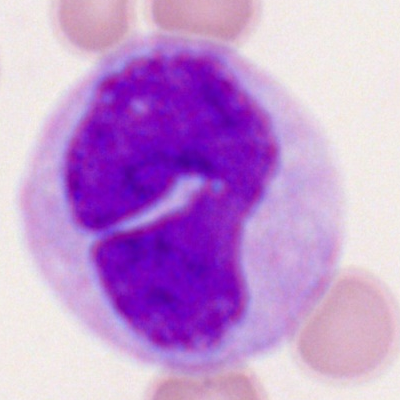

Q: What cell is this?
A: A monocyte.